Bone marrow smear — 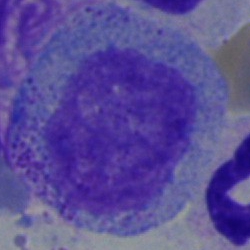
Morphological class = promyelocyte.